Bone marrow smear
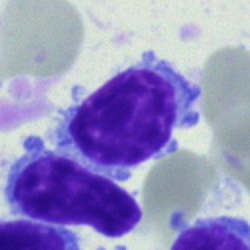 Q: Identify the cell.
A: It is a lymphocyte.